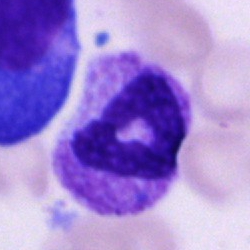{"cell_type": "neutrophil (segmented)"}